250×250 px · bone marrow smear.
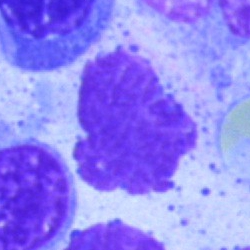

The cell is artifact.